250 by 250 pixels · May-Grünwald-Giemsa/Pappenheim stain · bone marrow smear
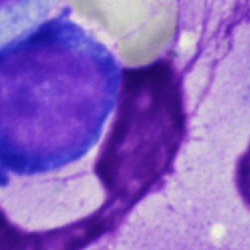 Impression → proerythroblast.